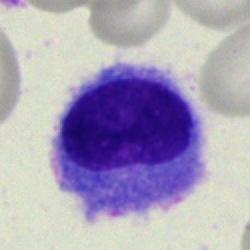Cell: hairy cell.